Bone marrow smear · 40× oil immersion: 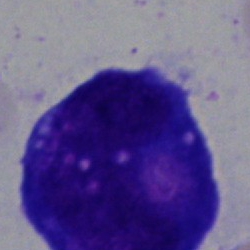 This is a blast.